Bone marrow smear:
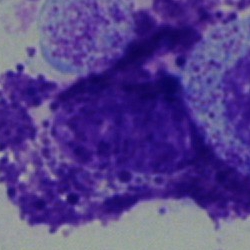 The cell is other cell type.